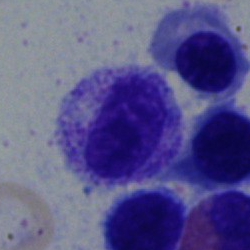Bone marrow aspirate smear, cell at the center — metamyelocyte.